Bone marrow aspirate smear — 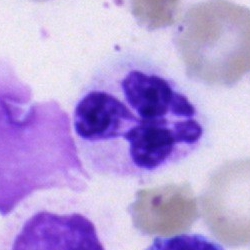 The cell type is segmented neutrophil.